Bone marrow aspirate smear — 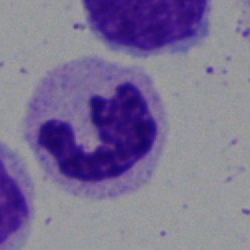

Cell type: segmented neutrophil.